Bone marrow smear. 250×250 px — 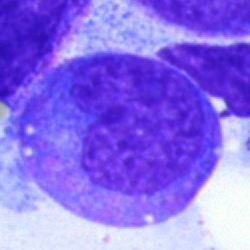The cell is progranulocyte.